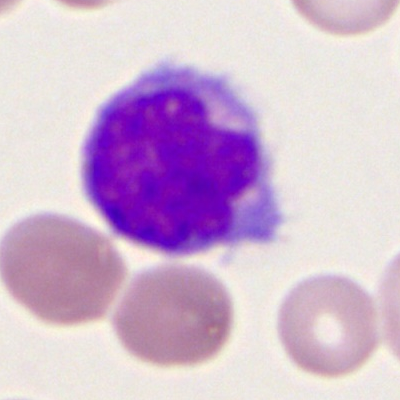 Monocyte.